Bone marrow aspirate smear — 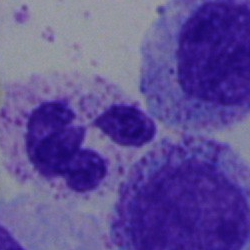Showing a polymorphonuclear neutrophil.